Bone marrow aspirate smear
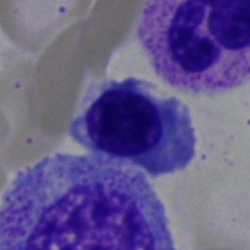

Morphology consistent with a nucleated red cell.